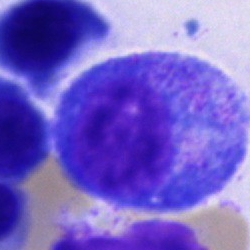

Morphological class: progranulocyte.